Bone marrow smear:
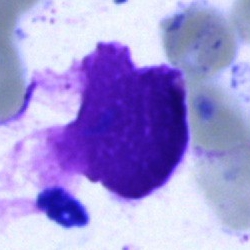Cell at the center identified as an artifact.